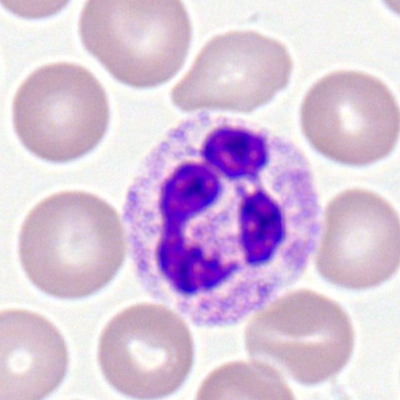A segmented neutrophil.